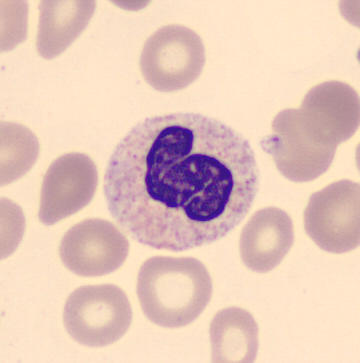Image: MGG-stained · peripheral blood smear.
Q: What is shown here?
A: A band-form neutrophil.